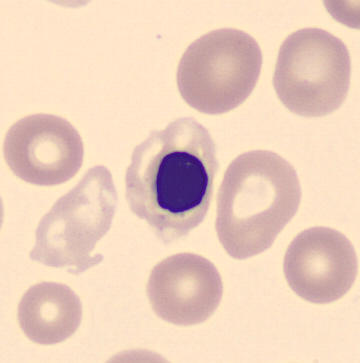
Morphology — erythroblast. Image: Peripheral blood film.